MGG-stained · bone marrow aspirate smear · cropped around one cell.
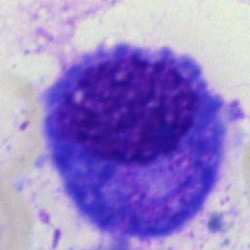 Specimen: bone marrow smear.
Classification: progranulocyte.
Lineage: myeloid.